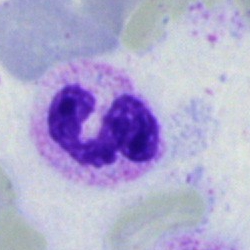
Showing a neutrophil (segmented).